Single-cell crop · 250 by 250 pixels · bone marrow smear: 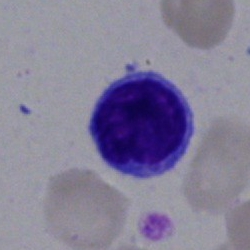Morphological class = lymphocyte.